250 by 250 pixels · bone marrow smear.
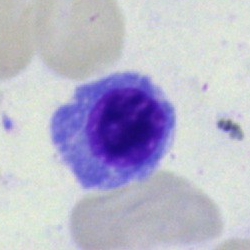Cell — erythroblast.